Bone marrow smear — 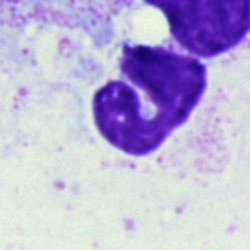

Specimen: bone marrow aspirate smear.
Classification: segmented neutrophil.
Lineage: myeloid.